Single-cell crop; bone marrow aspirate smear:
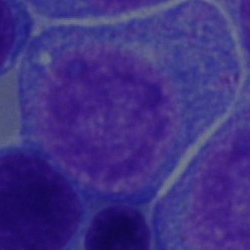
A promyelocyte.